May-Grünwald-Giemsa stain · cell of interest centered in the field · bone marrow aspirate smear.
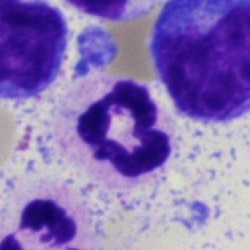

A polymorphonuclear neutrophil.